May-Grünwald-Giemsa stain; bone marrow aspirate smear: 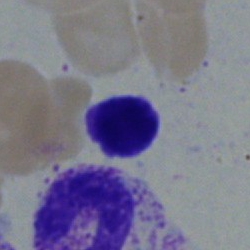
Q: Identify the cell.
A: Lymphocyte.